Bone marrow smear. Cropped around one cell: 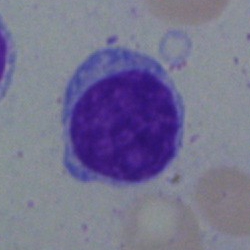
{"cell_type": "lymphocyte", "lineage": "lymphoid"}